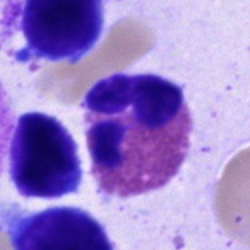
Single-cell crop from a bone marrow smear: eosinophilic granulocyte.